Bone marrow aspirate smear: 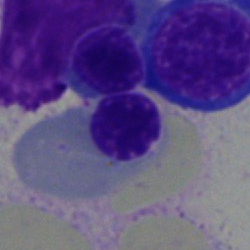

Q: What is the morphological classification of this cell?
A: Nucleated red cell.